250×250 px · bone marrow aspirate smear — 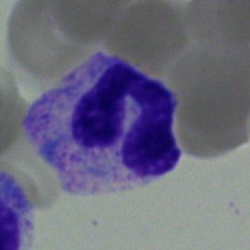
The cell shown is a segmented neutrophil.